Bone marrow smear.
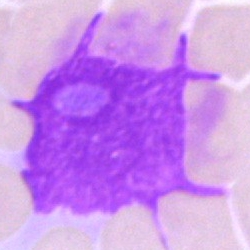Morphology → artefact.